Bone marrow smear — 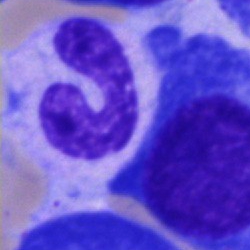 The classification is band-form neutrophil.